Bone marrow aspirate smear.
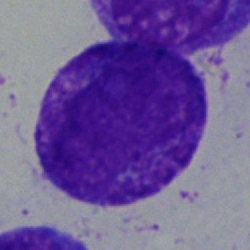Morphological class — progranulocyte.